40× oil immersion · bone marrow aspirate smear
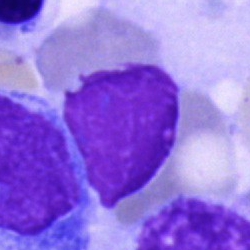 Cell = artifact.